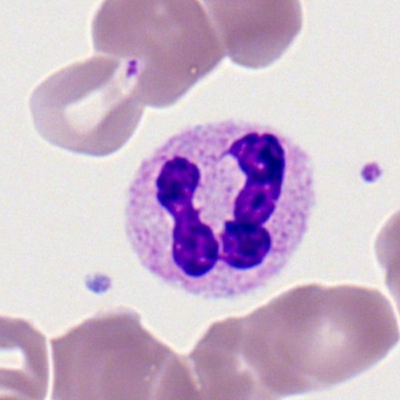
A polymorphonuclear neutrophil.